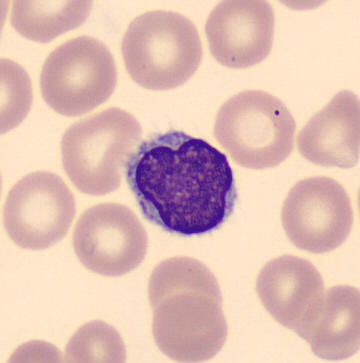 Peripheral blood smear. A lymphocyte.